40× objective, oil immersion; bone marrow aspirate smear; field centered on one cell
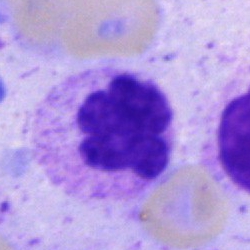Polymorphonuclear neutrophil.